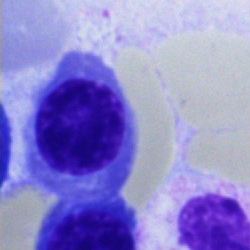

Impression → normoblast.